Peripheral blood smear: 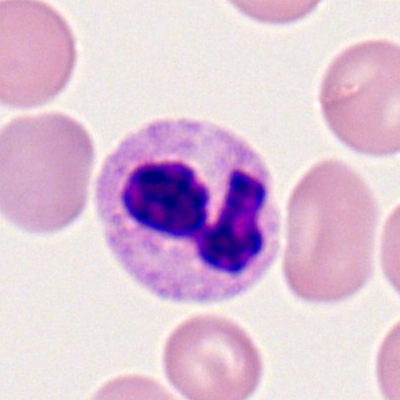

{"cell_type": "neutrophil (segmented)", "lineage": "myeloid"}